Cropped around one cell; 250×250; bone marrow smear: 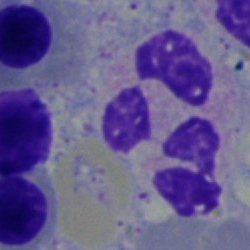

Q: Which cell type is shown here?
A: A polymorphonuclear neutrophil.